MGG-stained · bone marrow smear
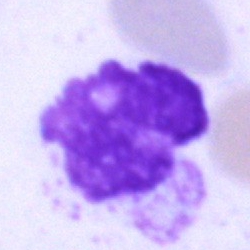
Specimen: bone marrow smear.
Cell type: artefact.